Bone marrow aspirate smear.
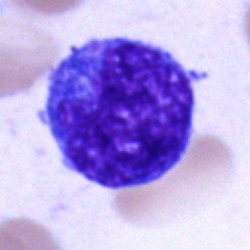

This is a blast cell.